Bone marrow smear · MGG-stained.
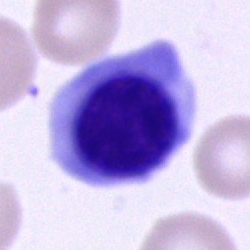 Q: What type of cell is this?
A: It is a nucleated red blood cell.